Brightfield microscopy, 40× oil immersion · bone marrow aspirate smear · image size 250×250.
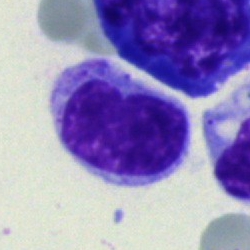 Cell at the center identified as a lymphocyte.